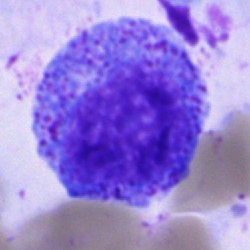

{"cell_type": "progranulocyte"}